250 by 250 pixels. Bone marrow aspirate smear. Single-cell crop.
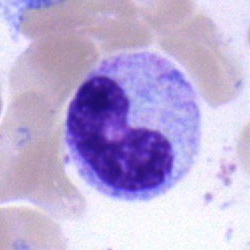
Showing a stab cell.